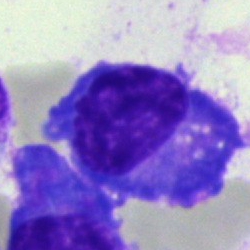

Plasmacyte.